May-Grünwald-Giemsa stain; bone marrow smear; brightfield, 40× oil-immersion objective — 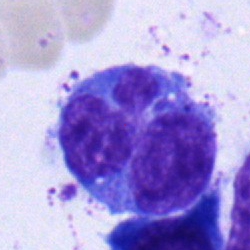
Cell type = monocyte.